Single-cell crop. Bone marrow aspirate smear.
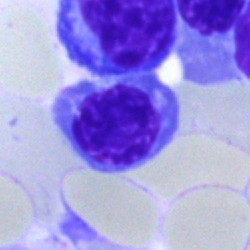Q: Which cell type is shown here?
A: Normoblast.